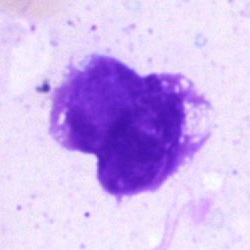
The cell shown is an artifact.